Bone marrow aspirate smear. Cropped around one cell: 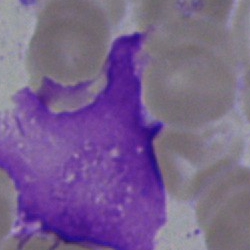
The cell shown is an artifact.